250×250 px. Bone marrow smear: 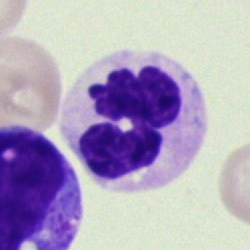Q: Which cell type is shown here?
A: It is a neutrophil (segmented).